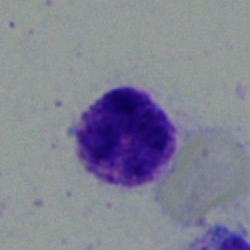Q: What cell is this?
A: A basophil.